Bone marrow smear · image size 250×250 — 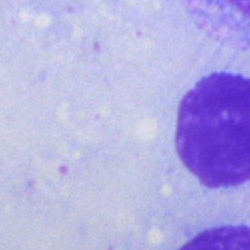Q: What is shown here?
A: It is an artefact.